Cell of interest centered in the field. Bone marrow aspirate smear: 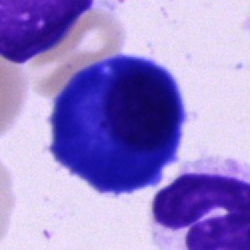
Cell at the center identified as a plasmacyte.